Bone marrow smear.
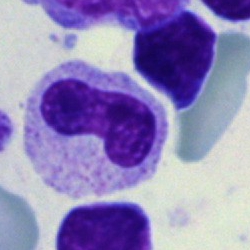
The cell is stab cell.